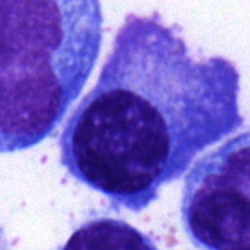

Cell type = plasma cell.